Bone marrow smear:
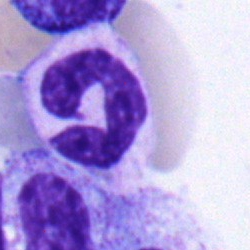

A stab cell.